MGG-stained · bone marrow smear.
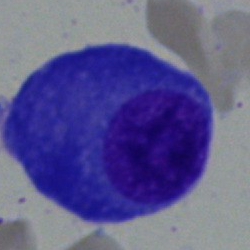

Q: Which cell type is shown here?
A: This is a plasma cell.